Bone marrow aspirate smear:
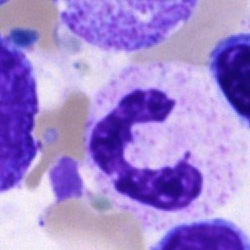 A neutrophil (band).